Peripheral blood smear — 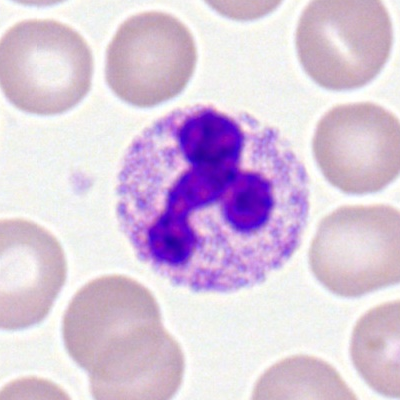Cell at the center identified as a neutrophil (segmented).